Cropped around one cell; 40× objective, oil immersion; bone marrow aspirate smear: 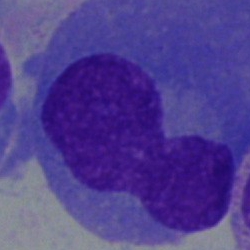 A plasmacyte.